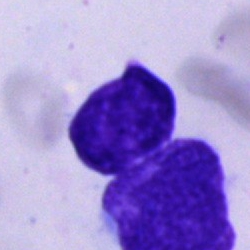 An artefact on a bone marrow smear.